Bone marrow smear:
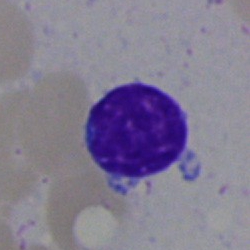{"cell_type": "lymphocyte", "lineage": "lymphoid"}